Bone marrow smear.
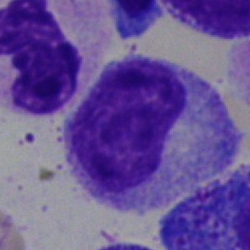 A promyelocyte.